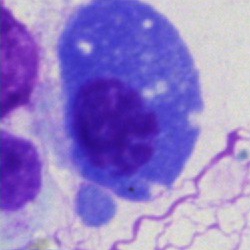 This is a plasma cell.